250×250 px. Single-cell crop. Bone marrow aspirate smear:
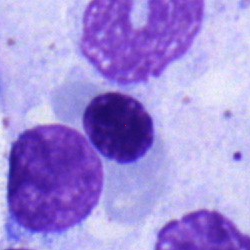This is an erythroblast.